Peripheral blood film
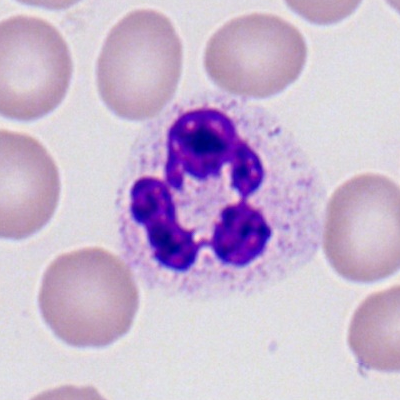

Cell type — neutrophil (segmented).